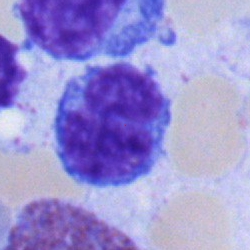Specimen: bone marrow aspirate smear.
Cell type: lymphocyte.